Cropped around one cell; bone marrow smear — 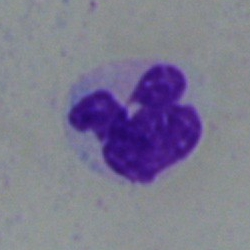A polymorphonuclear neutrophil.